Bone marrow aspirate smear — 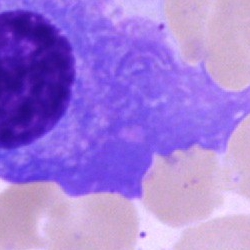

A plasma cell.